40× oil immersion; bone marrow aspirate smear; cell of interest centered in the field — 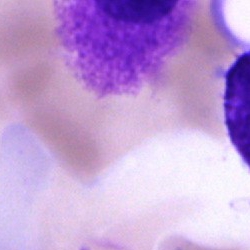

Showing an artefact.